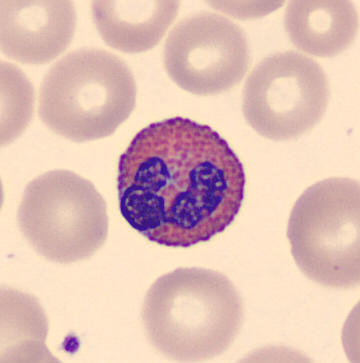

Image: Peripheral blood film.
Cell at the center identified as an eosinophil.